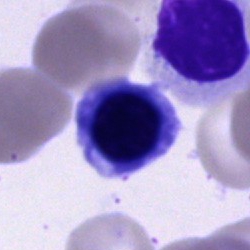 Single-cell crop from a bone marrow smear: normoblast.